Bone marrow smear.
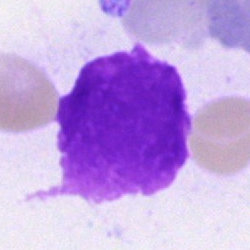Q: What is shown here?
A: This is an artefact.